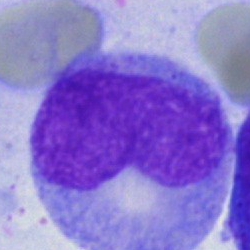
Morphology → neutrophil (band).